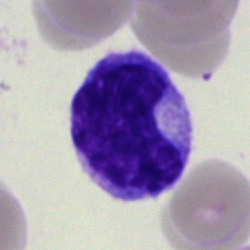
Cell type — lymphocyte.